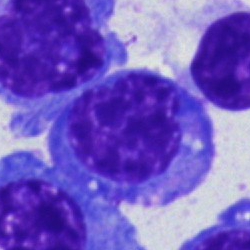
A plasmacyte.